Bone marrow smear
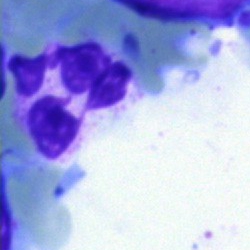Q: Which cell type is shown here?
A: This is a polymorphonuclear neutrophil.